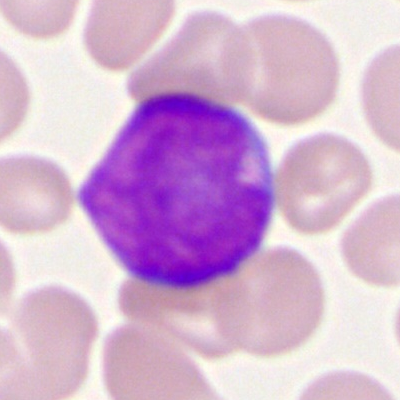 This is a myeloblast.